Bone marrow aspirate smear: 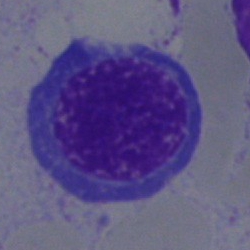

Morphology — normoblast.